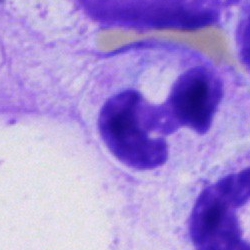
Cell at the center identified as a polymorphonuclear neutrophil.